Image size 250×250; bone marrow smear: 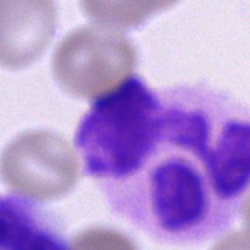Q: What is the morphological classification of this cell?
A: It is a neutrophil (segmented).